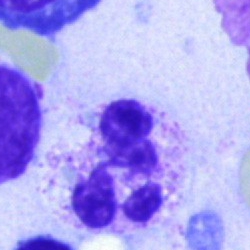 A neutrophil (segmented) on a bone marrow smear.